Bone marrow smear:
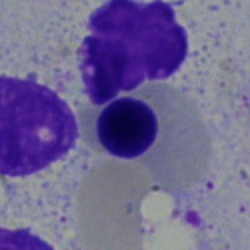 Q: Which cell type is shown here?
A: An erythroblast.